Single-cell crop; peripheral blood smear.
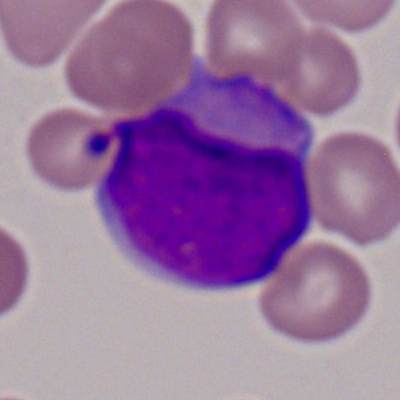
Classification — myeloid blast.